Bone marrow smear:
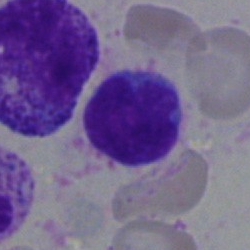
Cell type: lymphocyte.